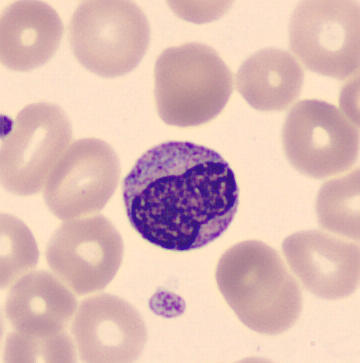

Morphology consistent with a metamyelocyte. Image: Automated cell imaging (CellaVision DM96) · peripheral blood smear.